Cell of interest centered in the field · brightfield, 40× oil-immersion objective · bone marrow aspirate smear — 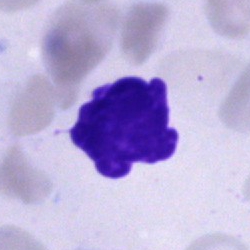Morphology consistent with an artifact.